Bone marrow aspirate smear
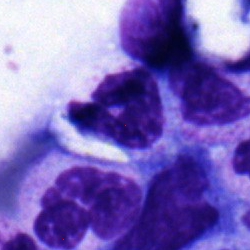
Impression — neutrophil (segmented).